Image size 250×250; bone marrow aspirate smear — 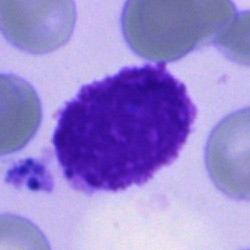 {"cell_type": "artifact"}